Brightfield, 40× oil-immersion objective. Single-cell crop. Bone marrow aspirate smear
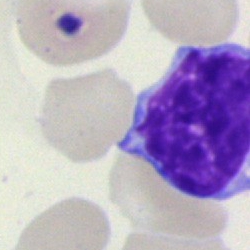 Specimen: bone marrow aspirate smear.
Cell: lymphocyte.